Bone marrow smear
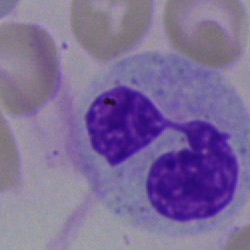

Morphological class: monocyte.